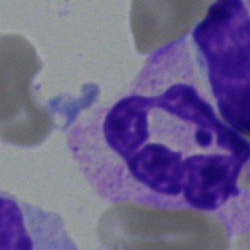

The cell is segmented neutrophil.